Bone marrow aspirate smear · 250×250 px · brightfield microscopy, 40× oil immersion:
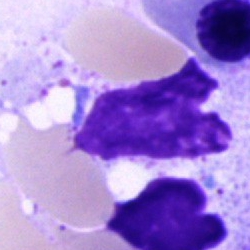Showing an artefact.